Bone marrow aspirate smear: 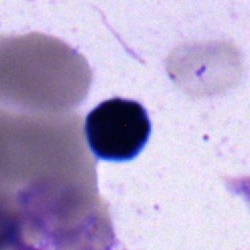
Q: What is the morphological classification of this cell?
A: It is a lymphocyte.